Single-cell crop. 250×250. Bone marrow smear
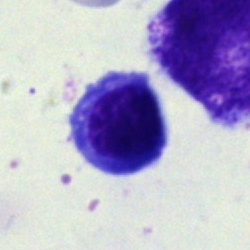

Q: What is shown here?
A: This is a nucleated red blood cell.